Bone marrow aspirate smear; 40× objective, oil immersion; cropped around one cell:
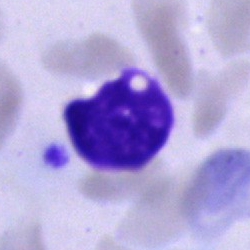

Cell at the center identified as an artefact.